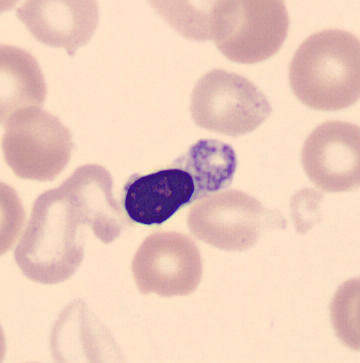
Preparation: Peripheral blood film. Cell of interest centered in the field.

Morphology → normoblast.